Bone marrow smear.
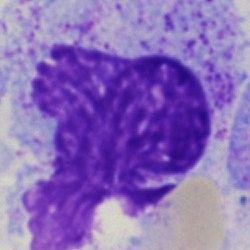

Morphology → artifact.